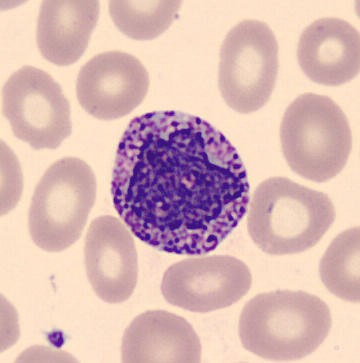 Image: MGG stain. CellaVision DM96.
Specimen: peripheral blood smear.
Morphological class: basophil.
Lineage: myeloid.